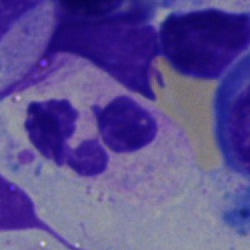

Q: What is the morphological classification of this cell?
A: Polymorphonuclear neutrophil.